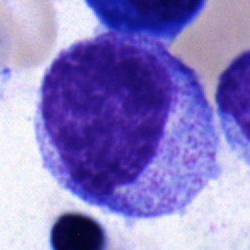
Promyelocyte.